Bone marrow smear.
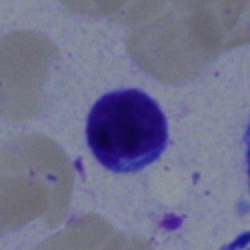 Classification — lymphocyte.